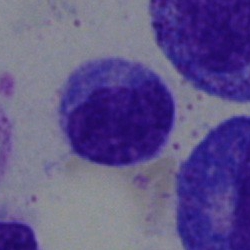

Q: Identify the cell.
A: This is a lymphocyte.